Bone marrow smear
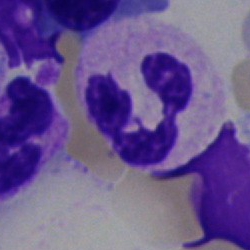 Morphology consistent with a polymorphonuclear neutrophil.